Peripheral blood film.
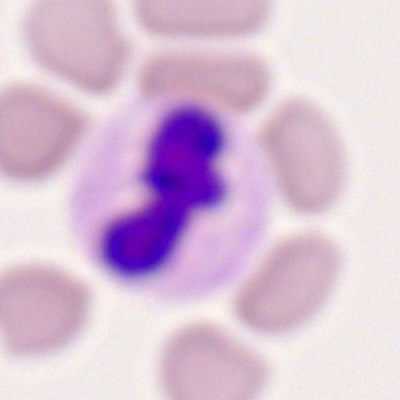Impression → segmented neutrophil.